Bone marrow aspirate smear
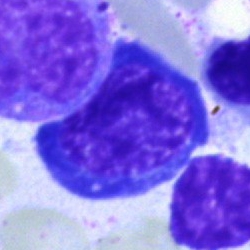Cell: nucleated red cell.